Bone marrow smear:
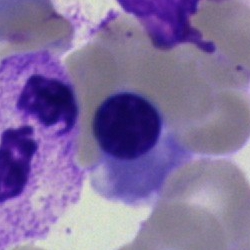Impression — nucleated red cell.